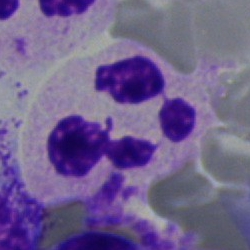
{"cell_type": "neutrophil (segmented)"}